Peripheral blood smear · cell of interest centered in the field · image size 400×400: 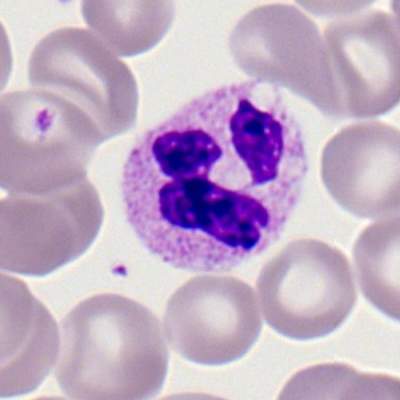

Cell at the center identified as a neutrophil (segmented).